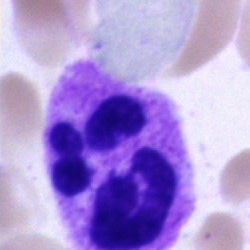
Q: Which cell type is shown here?
A: This is a polymorphonuclear neutrophil.